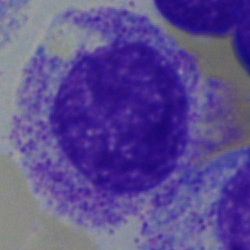 Cell: progranulocyte.